Bone marrow smear · image size 250×250 · cropped around one cell — 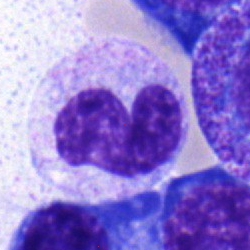

Specimen: bone marrow aspirate smear.
Cell: band-form neutrophil.
Lineage: myeloid.